Brightfield, 40× oil-immersion objective. 250×250 px. Bone marrow smear: 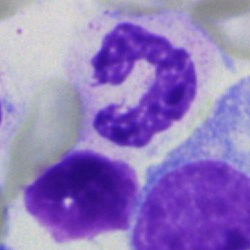

Cell at the center identified as a neutrophil (segmented).